Bone marrow smear.
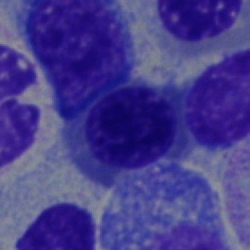 Q: Identify the cell.
A: It is a nucleated red blood cell.